Bone marrow smear:
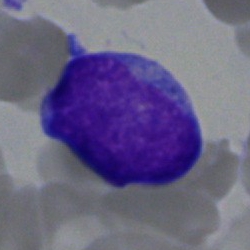Showing a blast.